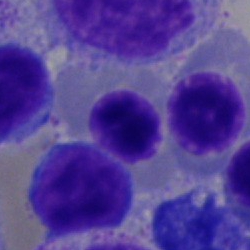 Specimen: bone marrow smear.
Morphological class: erythroblast.
Lineage: erythroid.